Brightfield, 40× oil-immersion objective · bone marrow smear
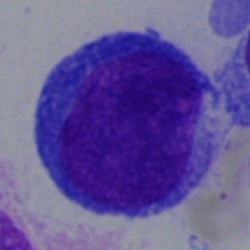 The classification is blast cell.